Bone marrow smear
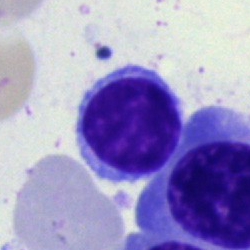A lymphocyte.